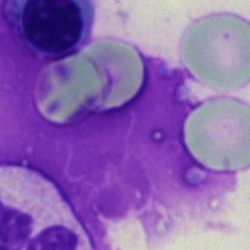
Specimen: bone marrow smear.
Cell: artefact.